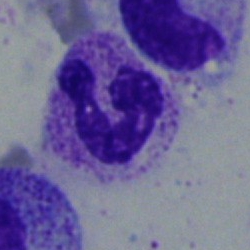This is a polymorphonuclear neutrophil.